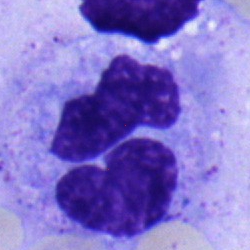 The classification is plasma cell.